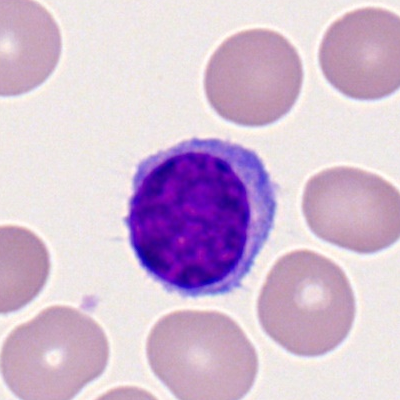 Showing a typical lymphocyte.